Bone marrow smear
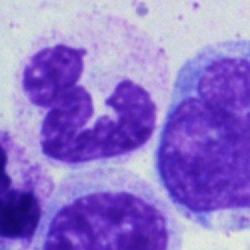Morphology consistent with a polymorphonuclear neutrophil.